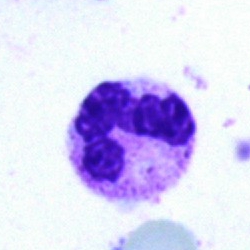
Classification — neutrophil (segmented).